Image size 250×250 · bone marrow aspirate smear — 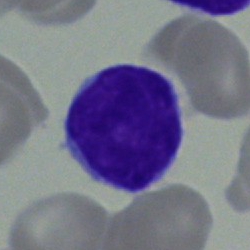
Q: What is the morphological classification of this cell?
A: A lymphocyte.